Bone marrow aspirate smear.
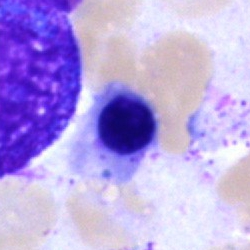

Q: Identify the cell.
A: Nucleated red blood cell.